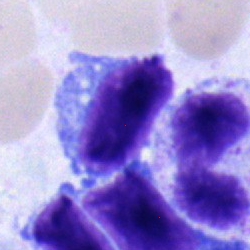

Cell at the center identified as a lymphocyte.